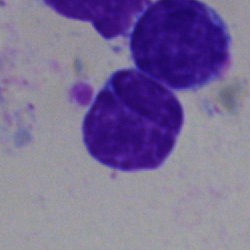
Q: What is shown here?
A: A lymphocyte.